Bone marrow aspirate smear — 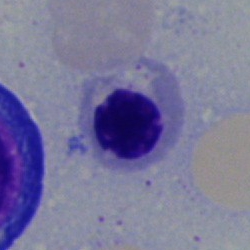

Specimen: bone marrow aspirate smear.
Cell: nucleated red blood cell.
Lineage: erythroid.